Bone marrow smear. Brightfield microscopy, 40× oil immersion — 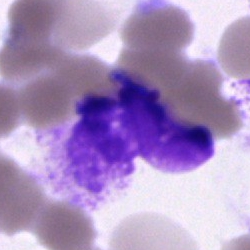Q: What is shown here?
A: It is an artifact.